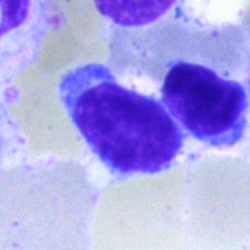 Morphological class: lymphocyte.